Peripheral blood smear · single-cell crop · image size 400×400: 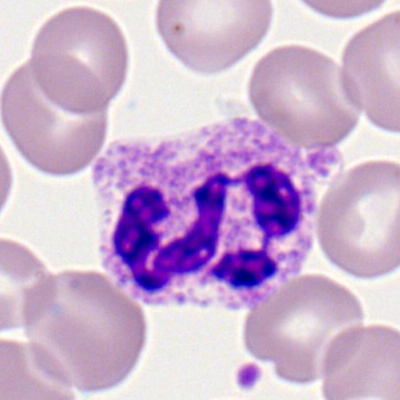

Q: What cell is this?
A: This is a segmented neutrophil.